Bone marrow aspirate smear. Cropped around one cell.
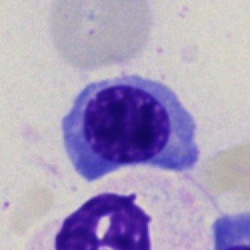

Showing an erythroblast.